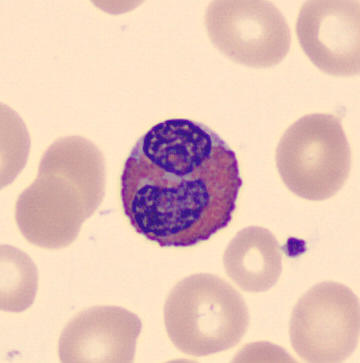
Cell at the center identified as an eosinophil.

Acquisition: Peripheral blood smear · image size 360×363.